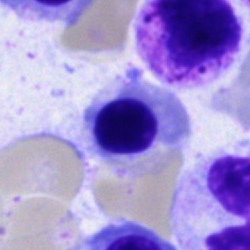
{"cell_type": "normoblast", "lineage": "erythroid"}